Bone marrow smear; 40× objective, oil immersion — 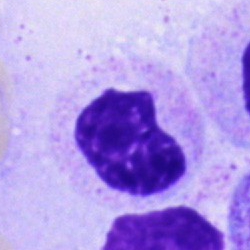Showing an unidentifiable cell.